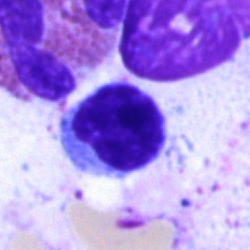
Lymphocyte.